40× oil immersion; bone marrow aspirate smear.
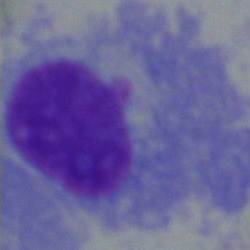
{"cell_type": "plasma cell"}